Bone marrow smear
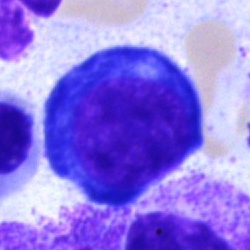 Impression → pronormoblast.